Bone marrow smear:
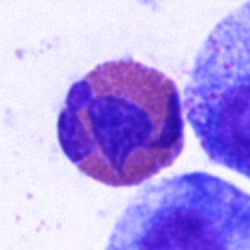Classification — eosinophil.